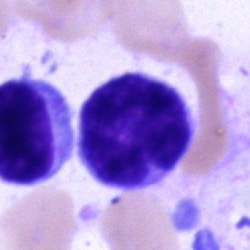Classification — lymphocyte.